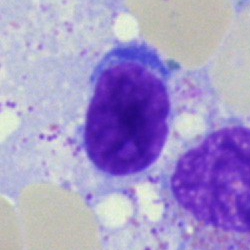Q: What type of cell is this?
A: A lymphocyte.